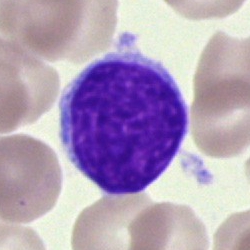
The classification is lymphocyte.